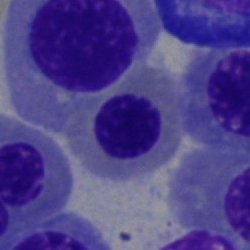

Classification: erythroblast.